Brightfield microscopy, 40× oil immersion. Pappenheim-stained. Bone marrow smear:
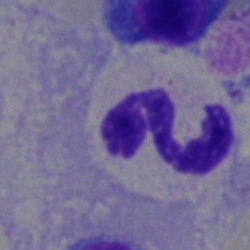 Cell type = polymorphonuclear neutrophil.